Bone marrow smear — 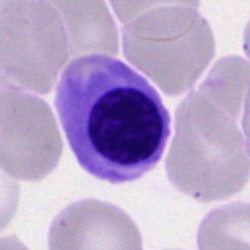Morphology consistent with a normoblast.